Cell of interest centered in the field · bone marrow smear.
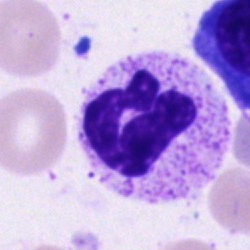 This is a segmented neutrophil.